Bone marrow smear. 40× objective, oil immersion.
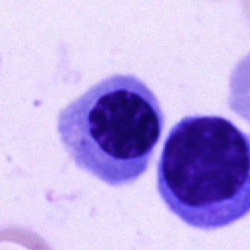
Morphology consistent with an erythroblast.